Bone marrow smear · field centered on one cell — 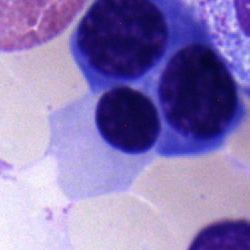 Cell: normoblast.